100× objective, oil immersion. Romanowsky-stained. Peripheral blood film
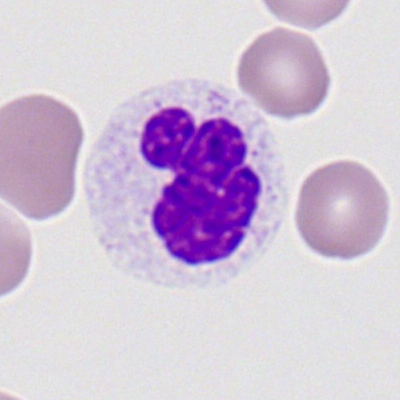

A neutrophil (segmented).